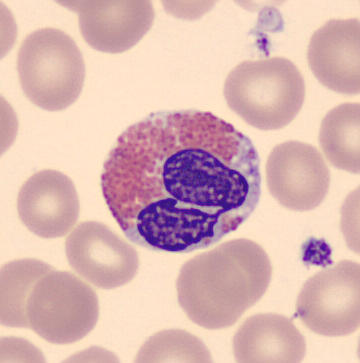Showing an eosinophil.

Peripheral blood film.